Bone marrow aspirate smear — 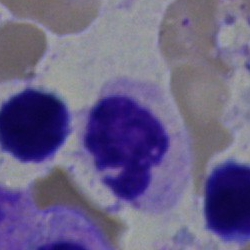

Q: What cell is this?
A: A segmented neutrophil.